Bone marrow smear · MGG-stained: 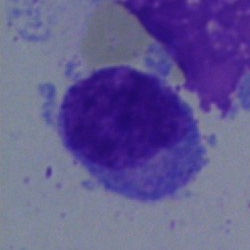
The cell shown is a lymphocyte.